Bone marrow aspirate smear.
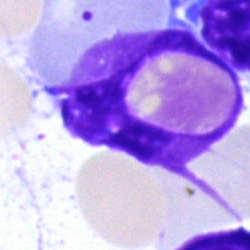Showing an artifact.